Peripheral blood film:
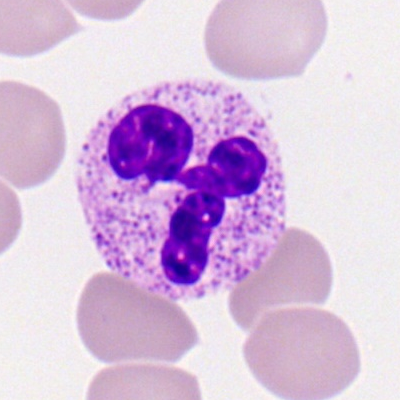
The cell shown is a segmented neutrophil.